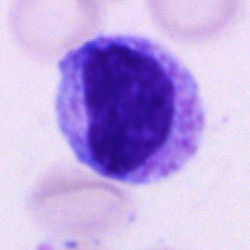 This is a metamyelocyte.